Bone marrow aspirate smear — 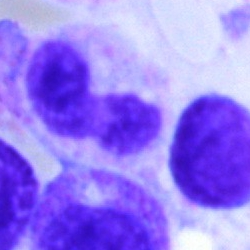 Morphology — band neutrophil.